Bone marrow aspirate smear · 250×250 px — 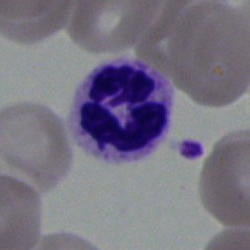Cell type: segmented neutrophil.